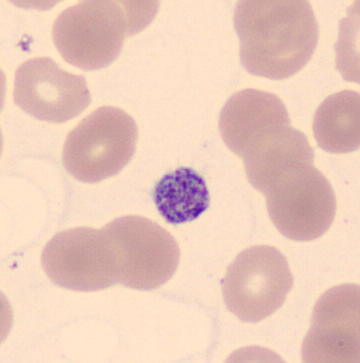
Showing a thrombocyte.

Preparation: Peripheral blood smear; MGG-stained.